Bone marrow aspirate smear: 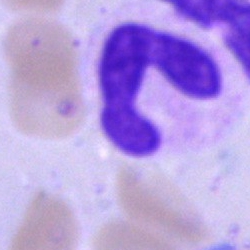 Specimen: bone marrow smear.
Classification: band-form neutrophil.